Brightfield microscopy, 40× oil immersion · bone marrow aspirate smear.
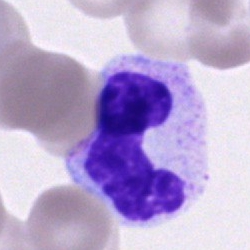The classification is neutrophil (segmented).